Bone marrow smear: 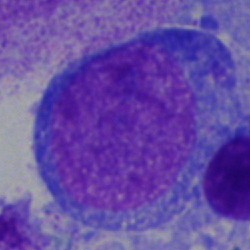
Cell: blast cell.